Cropped around one cell; bone marrow aspirate smear: 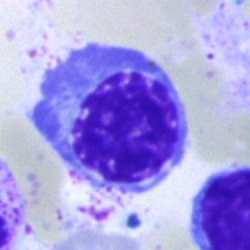
An erythroblast.